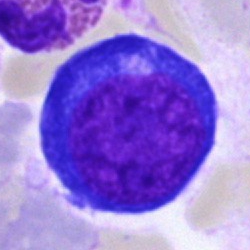 Proerythroblast.